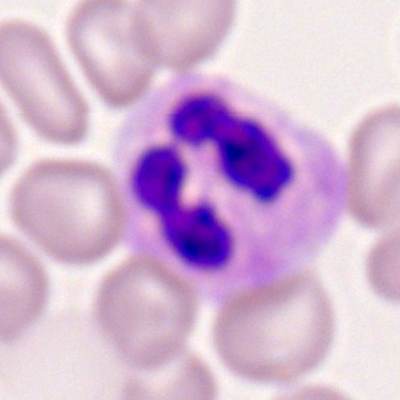Classification: neutrophil (segmented).